Bone marrow aspirate smear; field centered on one cell:
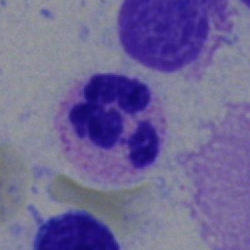

Morphological class: polymorphonuclear neutrophil.